Bone marrow smear; Pappenheim-stained:
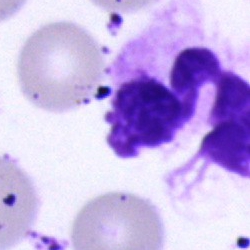Cell type = neutrophil (segmented).